Bone marrow aspirate smear — 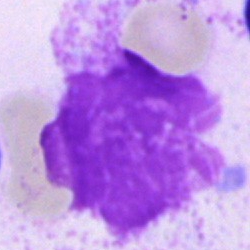
Q: What is shown here?
A: It is an artifact.